Brightfield microscopy, 40× oil immersion · bone marrow smear:
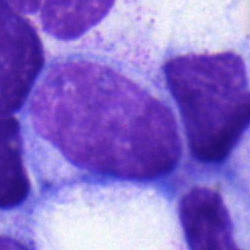 The cell shown is a myelocyte.